Cropped around one cell; bone marrow aspirate smear: 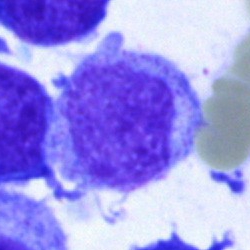Q: What is the morphological classification of this cell?
A: It is a blast.